Image size 250×250. Bone marrow aspirate smear:
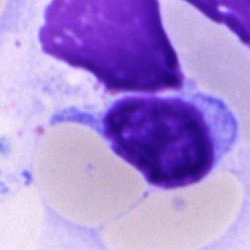
A lymphocyte.